Bone marrow aspirate smear: 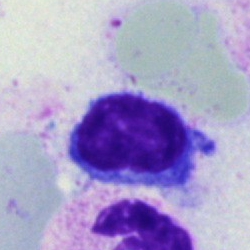 Showing a lymphocyte.